Bone marrow smear
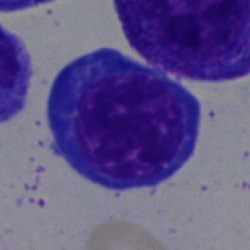

Specimen: bone marrow aspirate smear.
Morphological class: nucleated red blood cell.
Lineage: erythroid.